Peripheral blood smear: 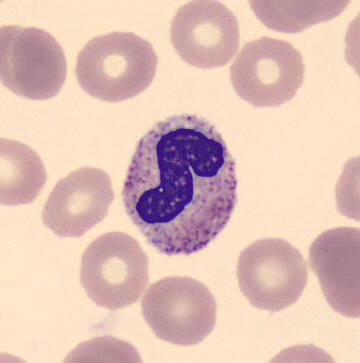 Q: What cell is this?
A: It is a band neutrophil.